Bone marrow smear:
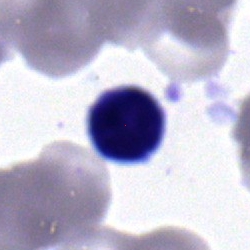

Cell at the center identified as a lymphocyte.